Cropped around one cell. Bone marrow smear:
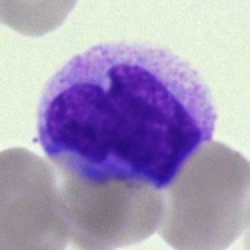

Specimen: bone marrow aspirate smear.
Morphological class: monocyte.